Bone marrow aspirate smear.
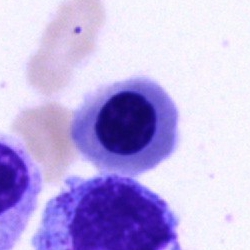 Specimen: bone marrow smear.
Cell type: erythroblast.